Cropped around one cell. 250×250 px. Bone marrow aspirate smear — 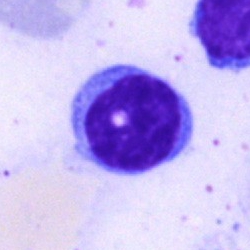

Cell type — lymphocyte.